Bone marrow aspirate smear:
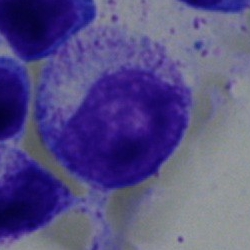 Impression → myelocyte.